Bone marrow aspirate smear.
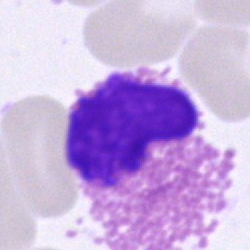

Classification = eosinophilic granulocyte.